Peripheral blood smear.
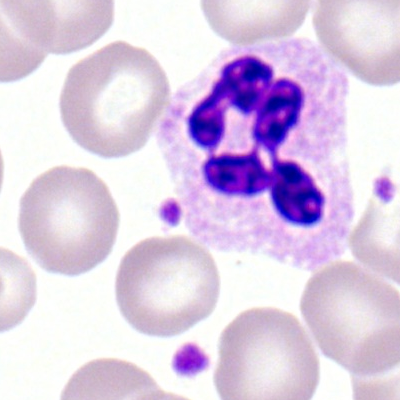Specimen: peripheral blood smear.
Classification: segmented neutrophil.
Lineage: myeloid.